250×250. Field centered on one cell. Bone marrow aspirate smear: 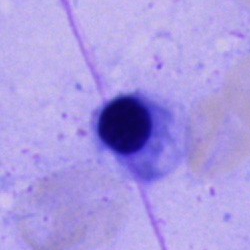Cell type = nucleated red cell.